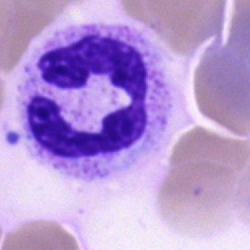Cell at the center identified as a neutrophil (segmented).